Bone marrow aspirate smear: 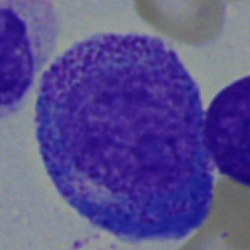

Cell = promyelocyte.